May-Grünwald-Giemsa/Pappenheim stain · bone marrow smear: 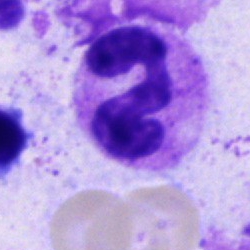 The cell type is segmented neutrophil.